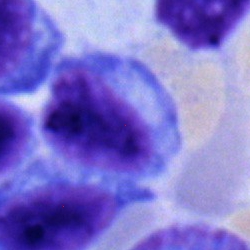Showing a lymphocyte.